Bone marrow aspirate smear. Brightfield, 40× oil-immersion objective: 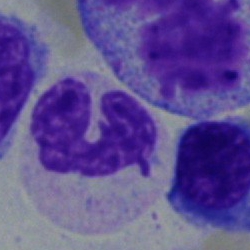

Classification — band-form neutrophil.